May-Grünwald-Giemsa/Pappenheim stain · 40× objective, oil immersion · bone marrow smear:
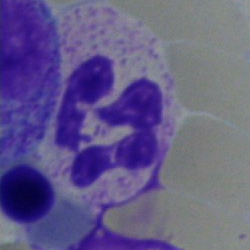 Q: What is shown here?
A: A neutrophil (segmented).